Bone marrow aspirate smear. MGG-stained:
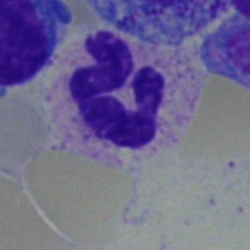

A segmented neutrophil.